250×250 px · bone marrow aspirate smear — 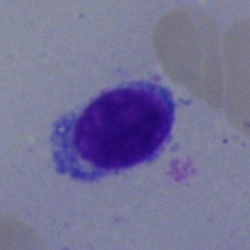
Morphological class = lymphocyte.